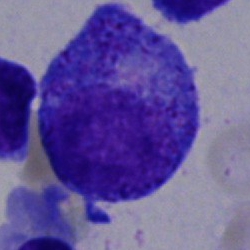Bone marrow smear showing a promyelocyte.